Bone marrow aspirate smear: 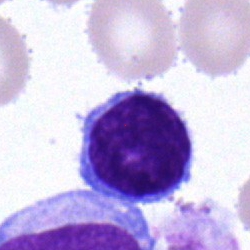Cell — lymphocyte.